Bone marrow smear.
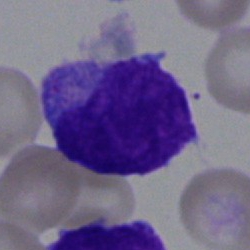 This is a blast.